Bone marrow smear; brightfield, 40× oil-immersion objective — 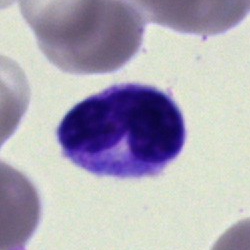

Morphology — band neutrophil.